Bone marrow smear: 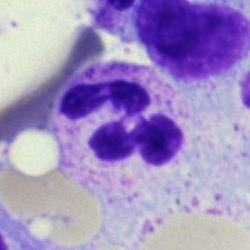

Classification = polymorphonuclear neutrophil.